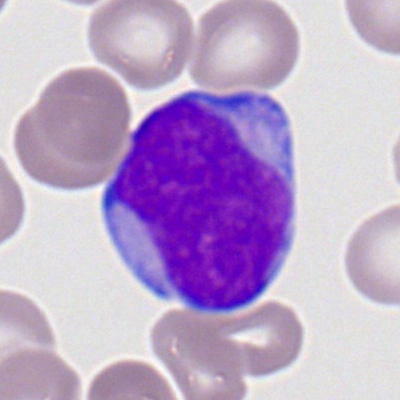

Specimen: peripheral blood smear.
Cell: myeloid blast.